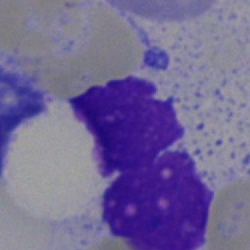Specimen: bone marrow aspirate smear.
Morphological class: artifact.